Bone marrow aspirate smear. 40× objective, oil immersion — 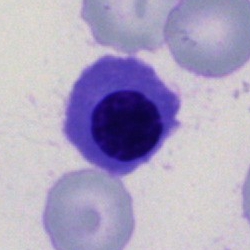 Showing an erythroblast.